Bone marrow smear:
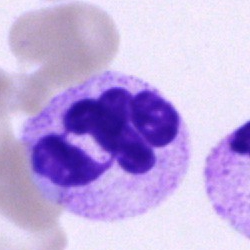 The morphological class is segmented neutrophil.